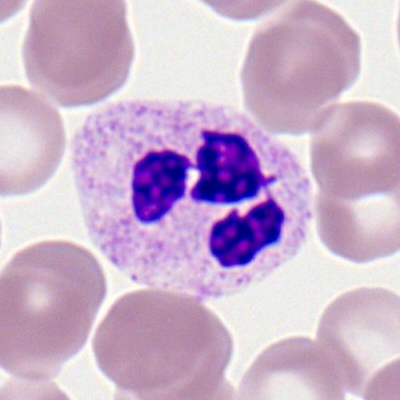

Q: Identify the cell.
A: Segmented neutrophil.